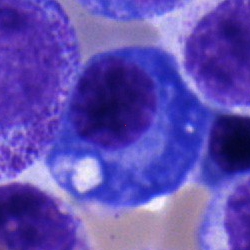

Q: Which cell type is shown here?
A: Plasmacyte.